Bone marrow smear.
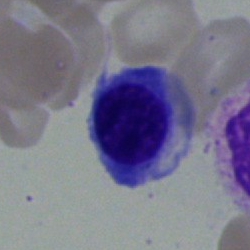 Showing a nucleated red cell.